Bone marrow aspirate smear: 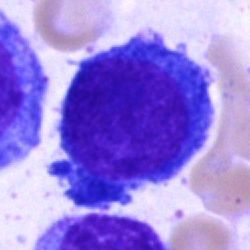 Morphology — proerythroblast.